Bone marrow aspirate smear: 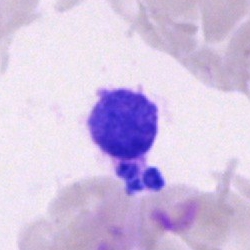 Showing an artefact.